Bone marrow smear; 250×250 px; cell of interest centered in the field
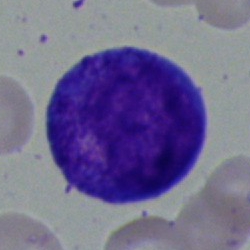 Classification = progranulocyte.